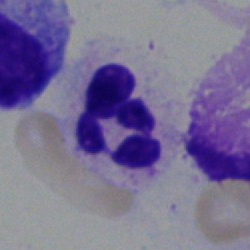Q: Identify the cell.
A: A polymorphonuclear neutrophil.